400 by 400 pixels · cell of interest centered in the field · peripheral blood smear.
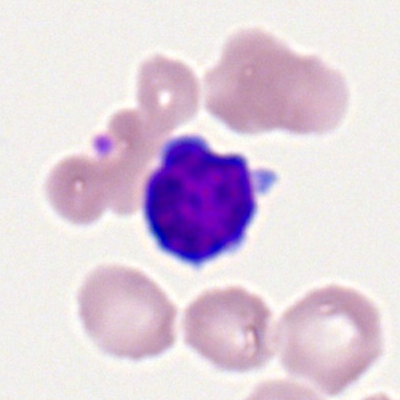
Cell — lymphocyte.